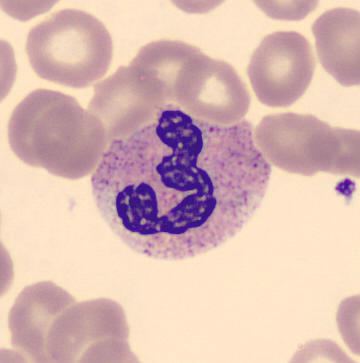 Cell: polymorphonuclear neutrophil.